Bone marrow aspirate smear. 40× oil immersion:
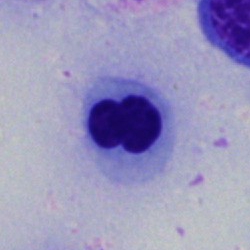

Nucleated red blood cell.